400×400. Peripheral blood film — 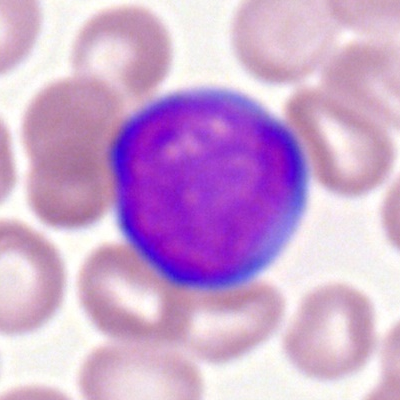 Showing a myeloid blast.